Bone marrow smear:
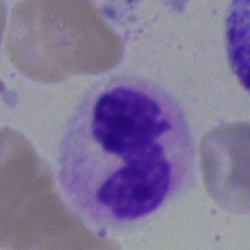 {"cell_type": "neutrophil (segmented)", "lineage": "myeloid"}